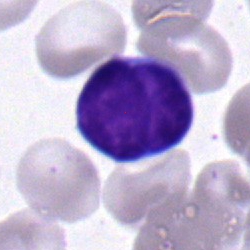Classification = lymphocyte.